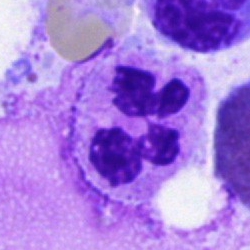 Cell = neutrophil (segmented).